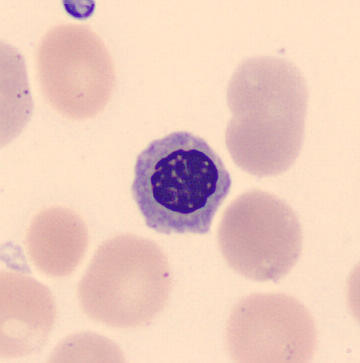

This is a nucleated red cell. Peripheral blood film; May-Grünwald-Giemsa-stained.